May-Grünwald-Giemsa stain. Bone marrow smear.
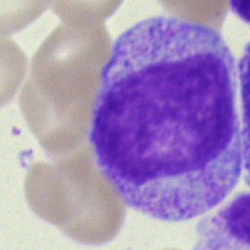
Specimen: bone marrow aspirate smear.
Cell type: progranulocyte.
Lineage: myeloid.